Bone marrow aspirate smear.
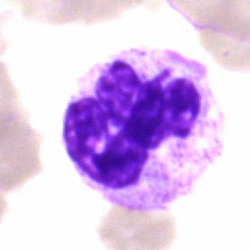

Morphology — neutrophil (segmented).